Bone marrow aspirate smear: 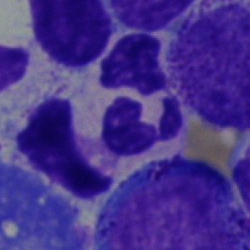 Polymorphonuclear neutrophil.